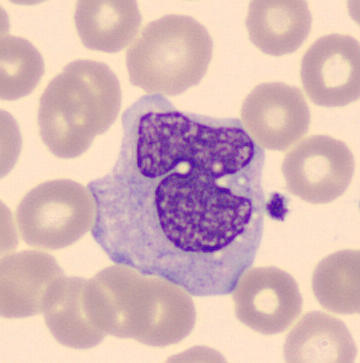 Peripheral blood smear showing a monocyte.